Bone marrow smear. Field centered on one cell.
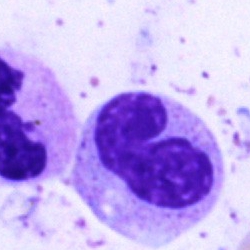

Morphology consistent with a metamyelocyte.